Bone marrow smear
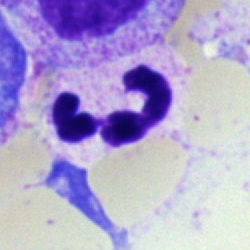Cell — neutrophil (segmented).